Bone marrow smear · May-Grünwald-Giemsa/Pappenheim stain.
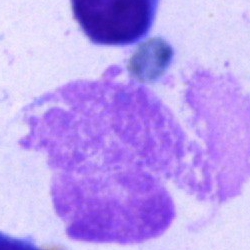

The cell type is artefact.